Brightfield, 40× oil-immersion objective · bone marrow smear
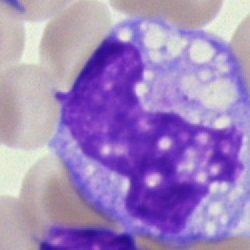 {"cell_type": "monocyte"}